Bone marrow smear — 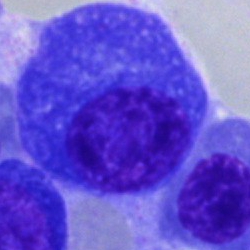
This is a plasma cell.